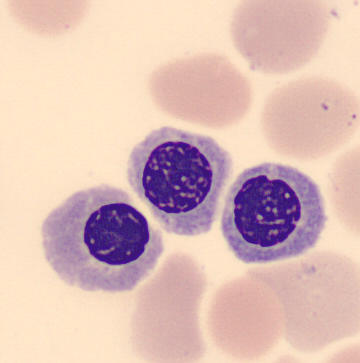Impression — nucleated red blood cell.
Peripheral blood smear.